Bone marrow smear.
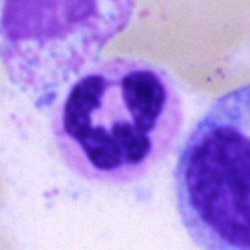Morphology consistent with a segmented neutrophil.